Peripheral blood smear
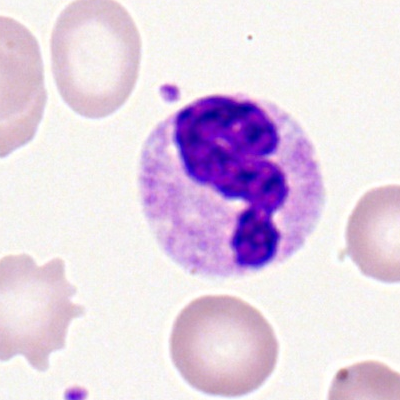 The classification is neutrophil (segmented).